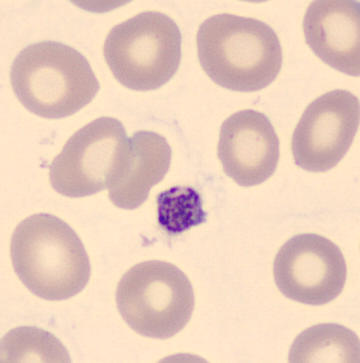Preparation: Peripheral blood film. This is a platelet (thrombocyte).